Bone marrow aspirate smear — 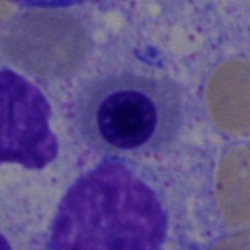Cell type = nucleated red cell.